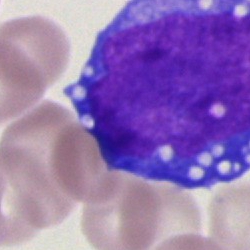 Specimen: bone marrow smear.
Cell: pronormoblast.
Lineage: erythroid.